Pappenheim-stained. 250 by 250 pixels. Bone marrow smear:
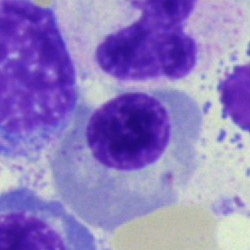Q: What is the morphological classification of this cell?
A: It is an erythroblast.